Bone marrow smear:
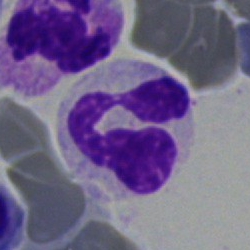

Q: Identify the cell.
A: This is a polymorphonuclear neutrophil.